Bone marrow aspirate smear — 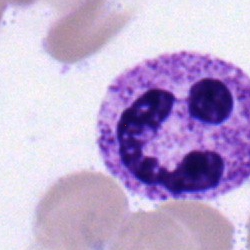 This is a segmented neutrophil.